Bone marrow aspirate smear: 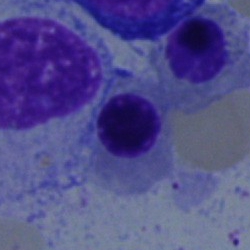
Showing a nucleated red cell.